Bone marrow smear · brightfield microscopy, 40× oil immersion
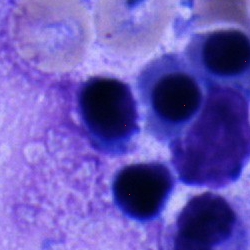Q: Which cell type is shown here?
A: This is a lymphocyte.